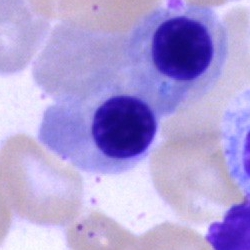

Bone marrow aspirate smear, cell at the center — nucleated red blood cell.